Bone marrow aspirate smear · 250 by 250 pixels: 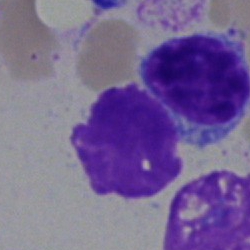Q: Identify the cell.
A: This is a lymphocyte.